Bone marrow smear:
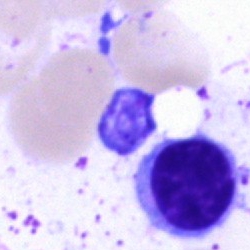 Specimen: bone marrow aspirate smear.
Cell: lymphocyte.
Lineage: lymphoid.